Peripheral blood smear — 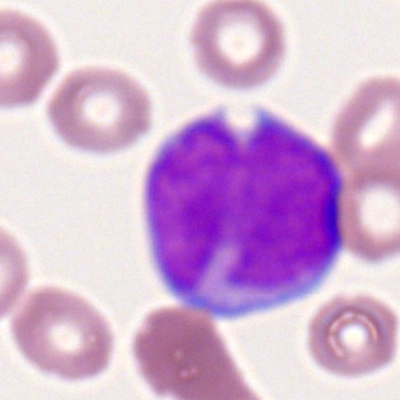
Cell: myeloid blast.